Bone marrow smear
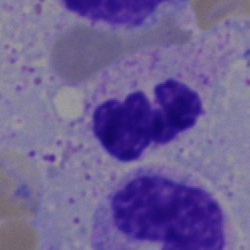Q: Identify the cell.
A: A neutrophil (segmented).